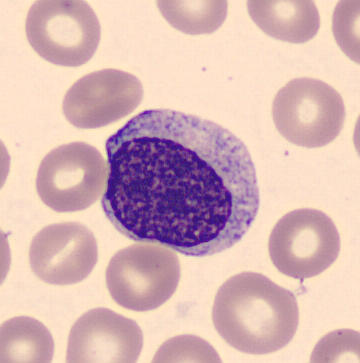

Peripheral blood smear.

Cell at the center identified as a myelocyte.